Pappenheim-stained; bone marrow aspirate smear; cell of interest centered in the field: 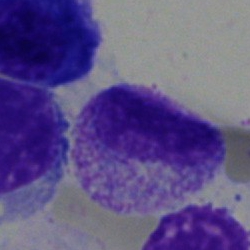 Cell — neutrophil (band).